Bone marrow aspirate smear
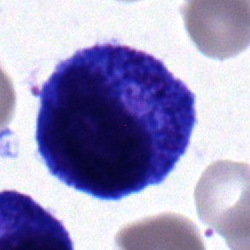The cell shown is a promyelocyte.